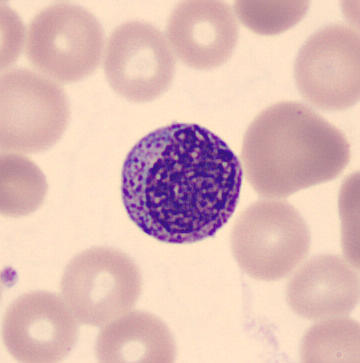 This is a myelocyte.